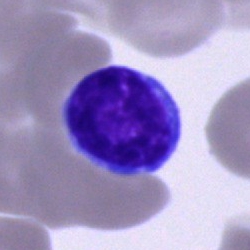

Impression — lymphocyte.